Cell of interest centered in the field · bone marrow aspirate smear · 40× objective, oil immersion — 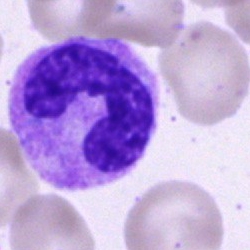
The morphological class is neutrophil (band).